250×250. Bone marrow smear:
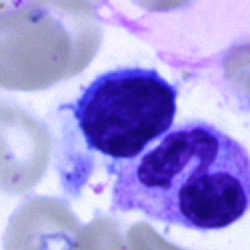

{"cell_type": "segmented neutrophil", "lineage": "myeloid"}